Bone marrow aspirate smear
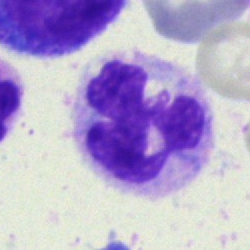

This is a monocyte.